250×250 px; bone marrow aspirate smear; 40× objective, oil immersion: 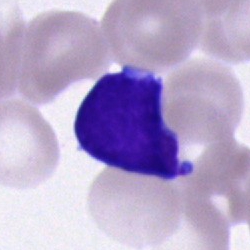

Q: What is shown here?
A: A lymphocyte.